Bone marrow aspirate smear: 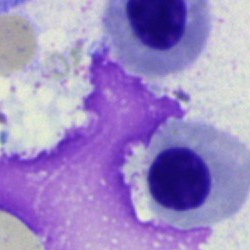
Morphology consistent with a nucleated red blood cell.